Bone marrow aspirate smear; 250×250; May-Grünwald-Giemsa stain: 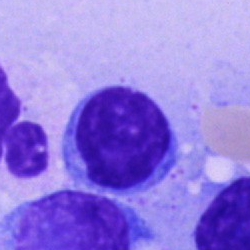 Classification: lymphocyte.